Bone marrow aspirate smear; image size 250×250 — 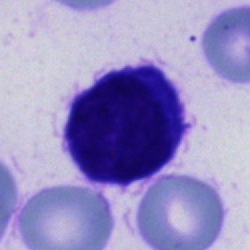
An unidentifiable cell.